Bone marrow aspirate smear:
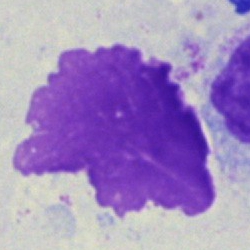
Cell at the center identified as an artifact.